MGG stain. Peripheral blood smear — 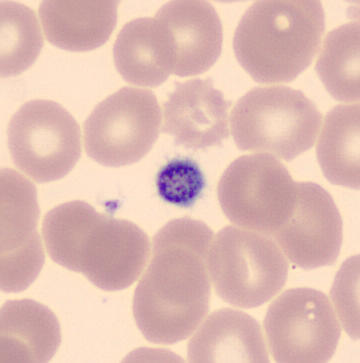

Q: What is shown here?
A: It is a platelet.